Bone marrow aspirate smear.
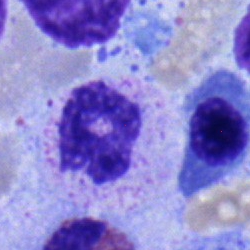Morphological class — segmented neutrophil.